Bone marrow smear.
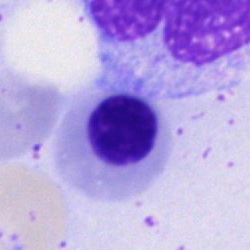The cell shown is a normoblast.